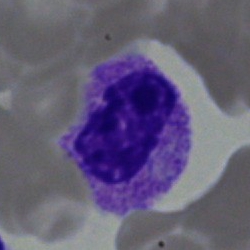 Impression → band neutrophil.